Bone marrow aspirate smear — 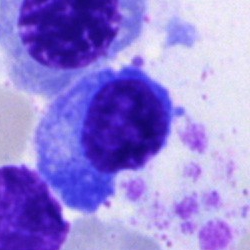Classification: plasma cell.